Bone marrow smear. Pappenheim-stained: 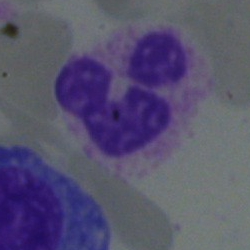 Q: What type of cell is this?
A: Neutrophil (segmented).